Bone marrow aspirate smear.
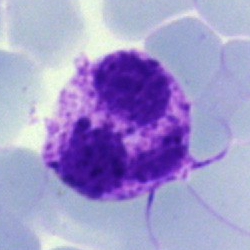The cell type is basophil.